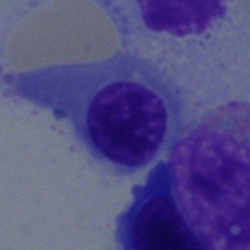
Cell: normoblast.